Bone marrow smear · brightfield, 40× oil-immersion objective:
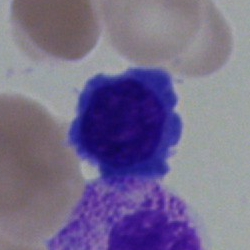Showing an erythroblast.